Bone marrow smear.
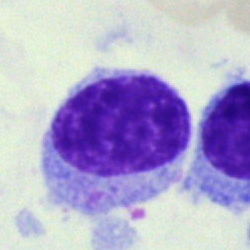 Morphology consistent with a hairy cell.